Bone marrow smear; May-Grünwald-Giemsa/Pappenheim stain — 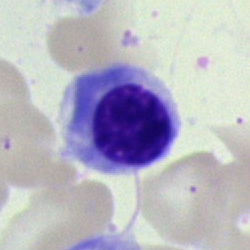Cell — erythroblast.